Bone marrow smear: 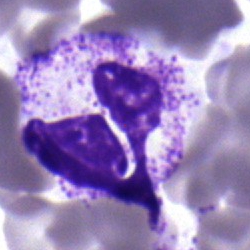Segmented neutrophil.